Peripheral blood smear: 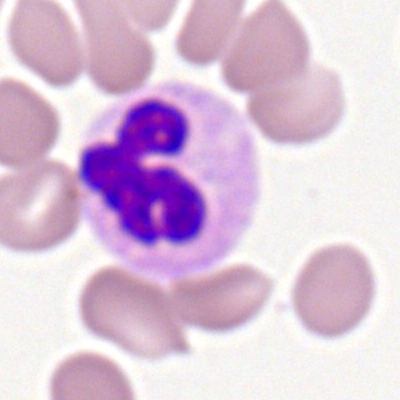
Impression → segmented neutrophil.